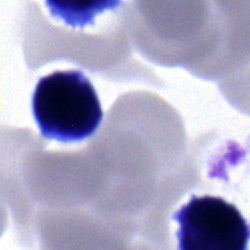Q: What cell is this?
A: Lymphocyte.